Bone marrow smear; cell of interest centered in the field: 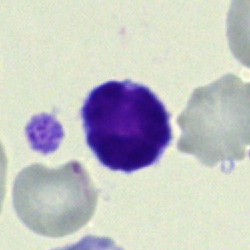Lymphocyte.